Bone marrow smear: 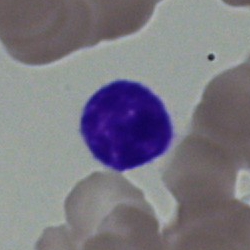

Q: Identify the cell.
A: This is a lymphocyte.